Bone marrow aspirate smear: 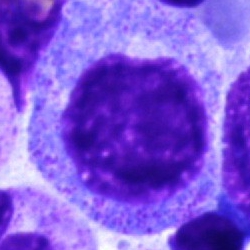

Classification: progranulocyte.